Bone marrow smear
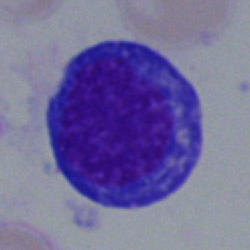 Impression — nucleated red cell.